Image size 250×250 · bone marrow smear · 40× objective, oil immersion:
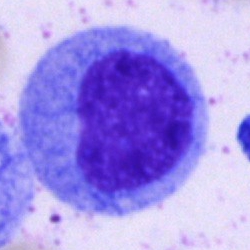 This is a progranulocyte.